Peripheral blood film
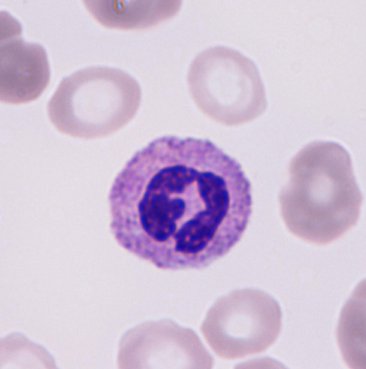
Q: What is the morphological classification of this cell?
A: This is a neutrophil granulocyte.